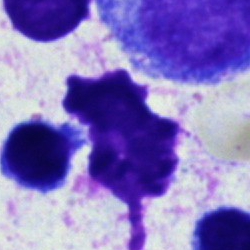

Cell type = artifact.